250×250 · bone marrow aspirate smear:
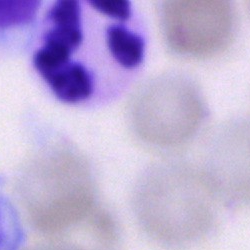 Cell type: segmented neutrophil.